May-Grünwald-Giemsa/Pappenheim stain. Bone marrow smear — 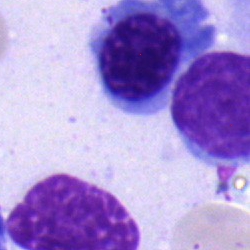

Specimen: bone marrow smear.
Cell type: lymphocyte.
Lineage: lymphoid.